Bone marrow aspirate smear.
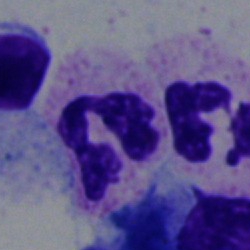Morphology — segmented neutrophil.